Image size 400×400 · peripheral blood smear: 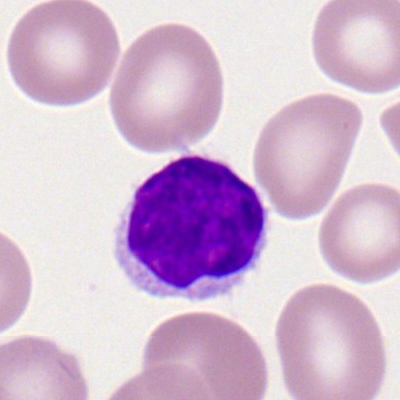
The cell shown is a typical lymphocyte.